Bone marrow aspirate smear
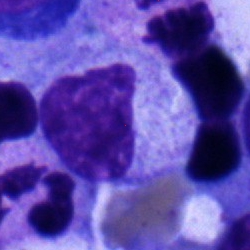Cell at the center identified as a myelocyte.